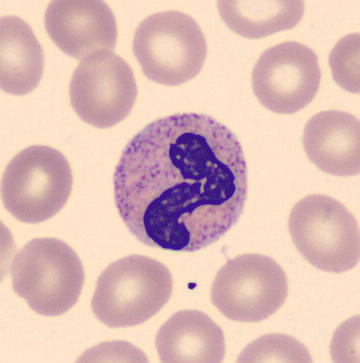 Imaged on a CellaVision DM96 analyser · peripheral blood smear · 360×363 px.
The cell is neutrophil (segmented).